Bone marrow aspirate smear.
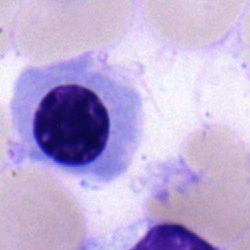The cell shown is a normoblast.